250×250 px. Bone marrow smear.
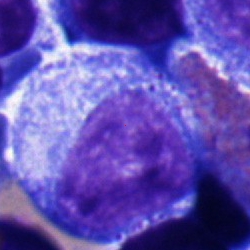

{"cell_type": "progranulocyte", "lineage": "myeloid"}